Bone marrow smear
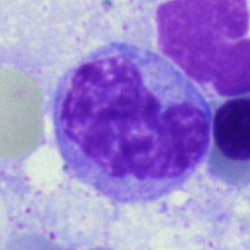 Impression — monocyte.